Bone marrow smear — 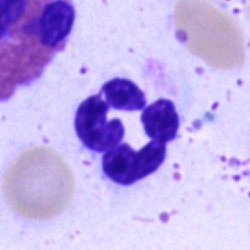Cell — neutrophil (segmented).